Bone marrow aspirate smear: 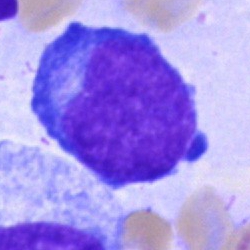Morphology — blast.